250×250 · bone marrow smear · brightfield microscopy, 40× oil immersion — 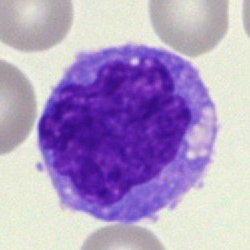
This is a monocyte.